Bone marrow aspirate smear.
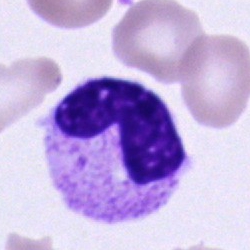 Showing a band-form neutrophil.